Bone marrow aspirate smear.
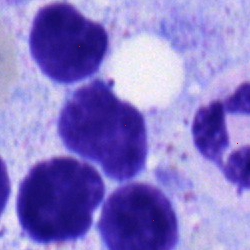 Lymphocyte.